Peripheral blood film
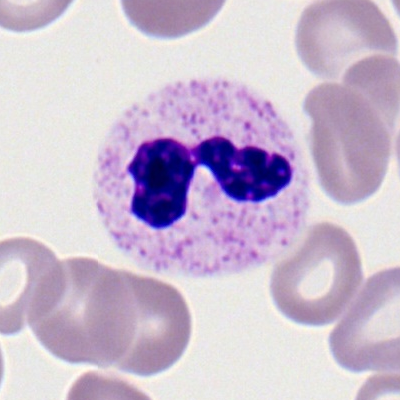Impression → polymorphonuclear neutrophil.